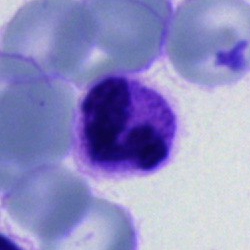Morphology — segmented neutrophil.